Bone marrow aspirate smear:
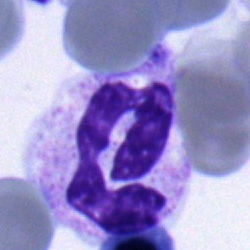 Cell at the center identified as a segmented neutrophil.